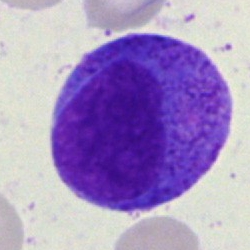Progranulocyte.